Cropped around one cell; bone marrow smear: 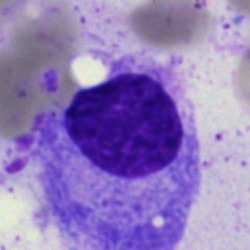 Q: What is the morphological classification of this cell?
A: This is a plasmacyte.